100× oil immersion, 14.14 px/µm. Peripheral blood film
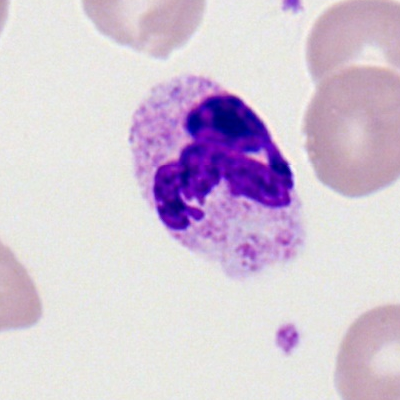 Specimen: peripheral blood smear.
Cell type: segmented neutrophil.
Lineage: myeloid.